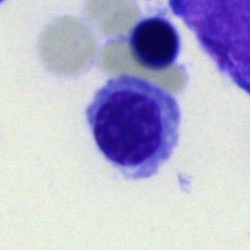Specimen: bone marrow aspirate smear.
Classification: nucleated red cell.